Bone marrow smear.
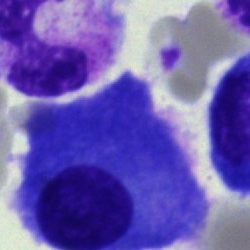 The cell is plasmacyte.